Bone marrow smear — 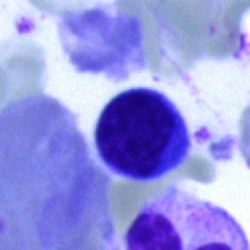 Specimen: bone marrow smear.
Morphological class: lymphocyte.
Lineage: lymphoid.